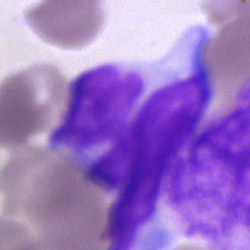

Bone marrow smear showing an artefact.